Bone marrow smear
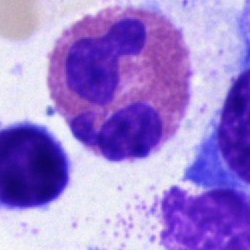
Cell — eosinophilic granulocyte.